Bone marrow aspirate smear
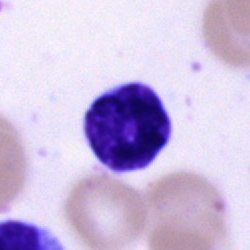 Lymphocyte.